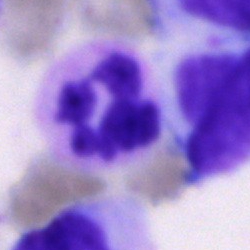A neutrophil (segmented).